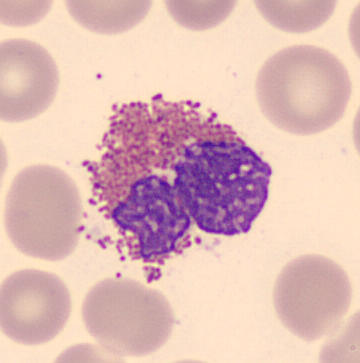
Identified as an eosinophilic granulocyte.

Preparation: Peripheral blood film.